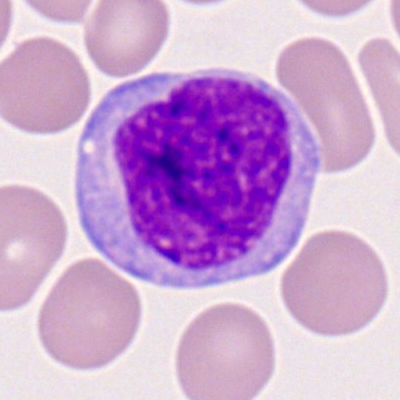

Monocyte.